Bone marrow aspirate smear
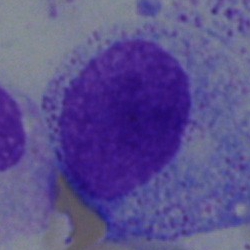Morphological class: myelocyte.